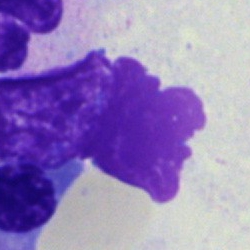
Q: What is shown here?
A: An artefact.